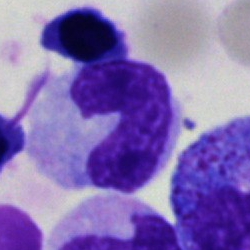

Specimen: bone marrow aspirate smear.
Cell type: band-form neutrophil.